250 by 250 pixels; bone marrow smear; cropped around one cell:
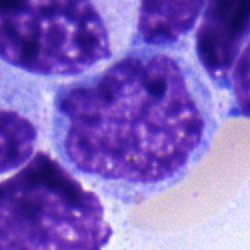Q: What type of cell is this?
A: This is a monocyte.